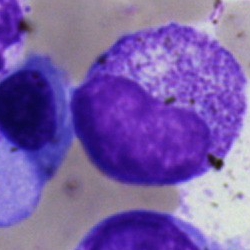 Q: What type of cell is this?
A: This is a metamyelocyte.